Bone marrow smear: 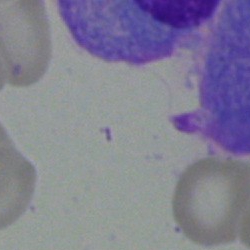The morphological class is artifact.